Peripheral blood smear:
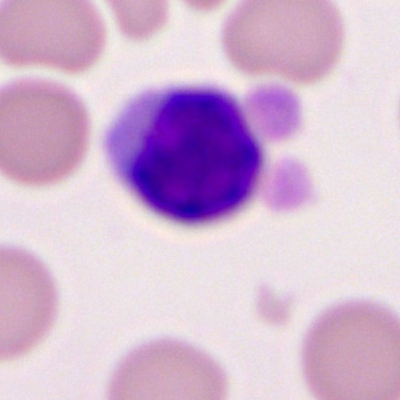

{"cell_type": "typical lymphocyte", "lineage": "lymphoid"}